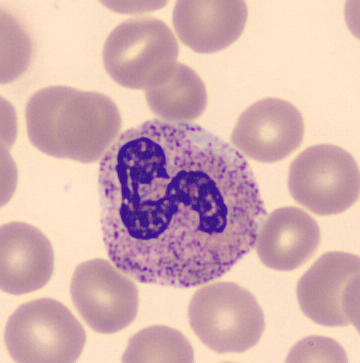 The cell shown is a neutrophil (segmented).

Acquisition: Cropped around one cell · peripheral blood film · May-Grünwald-Giemsa-stained.